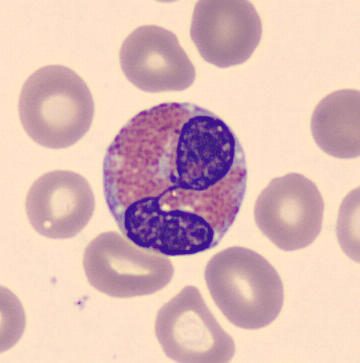 Preparation: Imaged on a CellaVision DM96 analyser · peripheral blood smear. Classification: eosinophilic granulocyte.